Peripheral blood film · field centered on one cell.
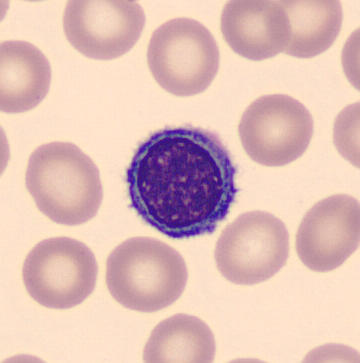
The cell shown is a lymphocyte.